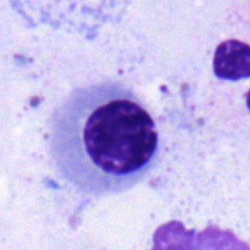 Nucleated red blood cell.